Peripheral blood film.
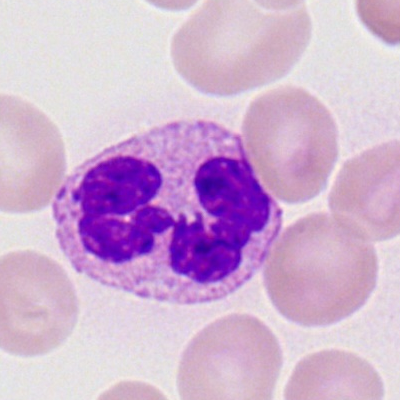
Showing a segmented neutrophil.